Image size 250×250; cell of interest centered in the field; bone marrow smear: 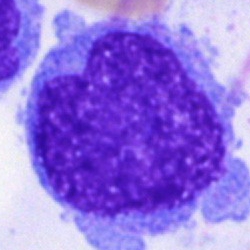Morphological class — blast cell.